Brightfield microscopy, 40× oil immersion. Bone marrow smear — 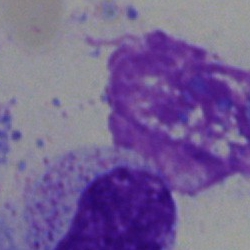

Q: What is shown here?
A: This is an artefact.